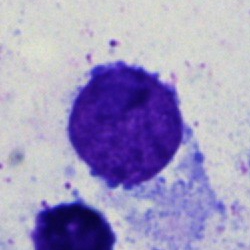
Q: What is shown here?
A: Artefact.